Bone marrow smear.
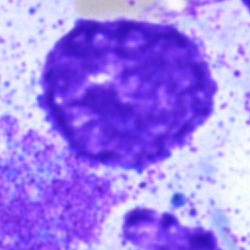
Q: What is shown here?
A: It is an artifact.